Bone marrow smear; Pappenheim-stained: 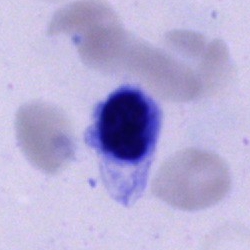

An unidentifiable cell.